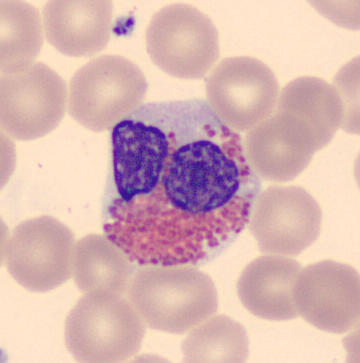

Q: What is the morphological classification of this cell?
A: Eosinophil. Peripheral blood smear.